Bone marrow smear.
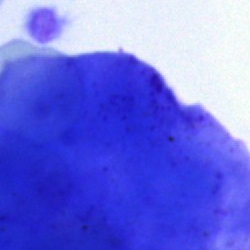

Morphology → artefact.